Bone marrow aspirate smear; cell of interest centered in the field:
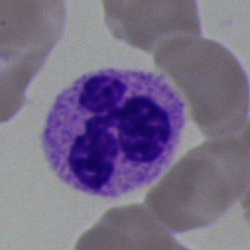Classification: neutrophil (segmented).